Bone marrow aspirate smear
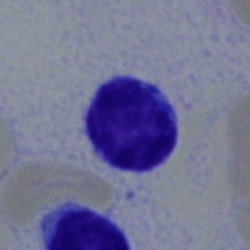 The cell shown is a lymphocyte.